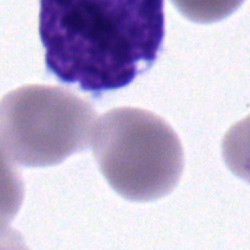 Specimen: bone marrow smear.
Classification: lymphocyte.